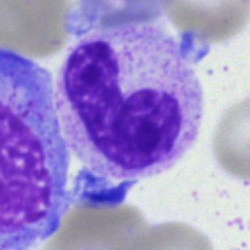 Q: Which cell type is shown here?
A: A stab cell.